Peripheral blood smear — 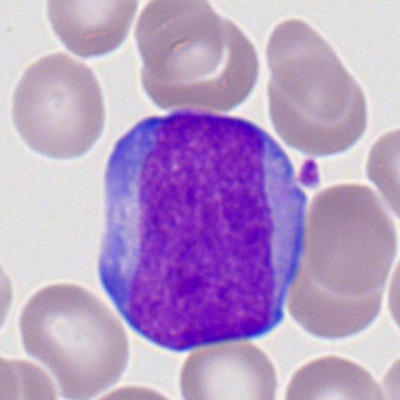Classification — myeloid blast.